Brightfield, 40× oil-immersion objective; bone marrow smear.
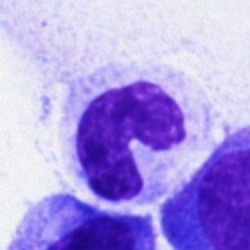
Cell type = band-form neutrophil.